100× oil immersion, 14.14 px/µm; peripheral blood film.
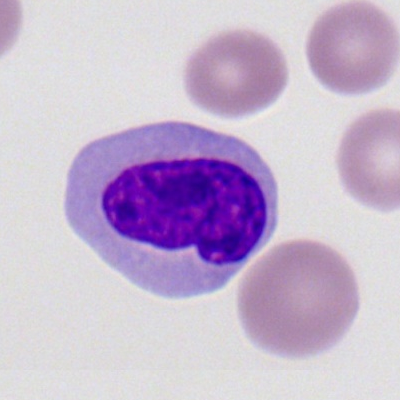 {"cell_type": "erythroblast", "lineage": "erythroid"}